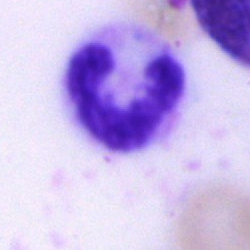 Classification: polymorphonuclear neutrophil.